Peripheral blood smear.
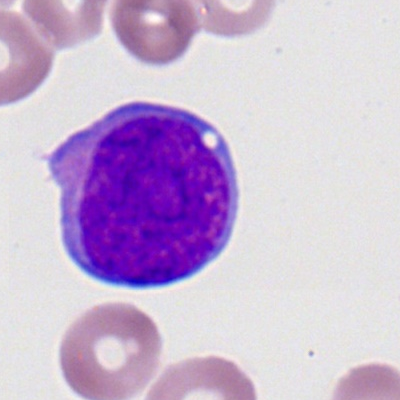
Cell at the center identified as a myeloblast.